Bone marrow smear — 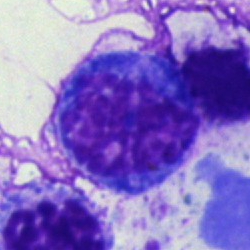

Specimen: bone marrow aspirate smear.
Cell: nucleated red blood cell.